Brightfield, 40× oil-immersion objective; bone marrow smear:
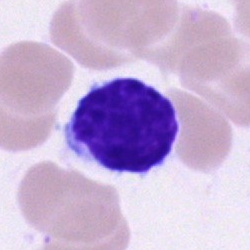Classification = lymphocyte.